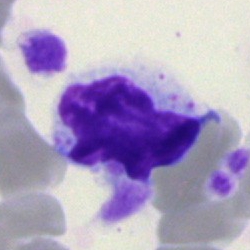

Q: What is the morphological classification of this cell?
A: This is a lymphocyte.